Bone marrow smear. Single-cell crop: 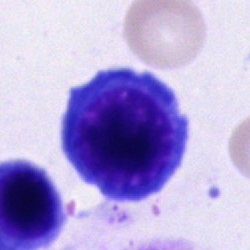
Q: What is the morphological classification of this cell?
A: Nucleated red cell.